Peripheral blood smear; cell of interest centered in the field.
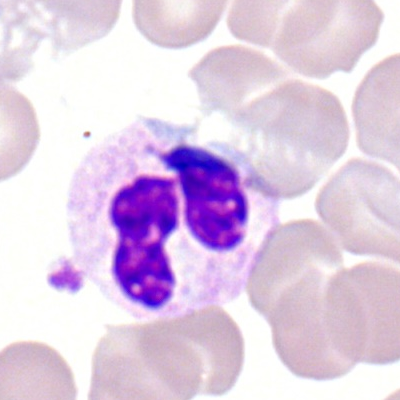 Specimen: peripheral blood smear.
Cell: segmented neutrophil.
Lineage: myeloid.